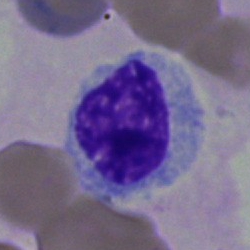Impression → myelocyte.